Bone marrow smear; May-Grünwald-Giemsa stain: 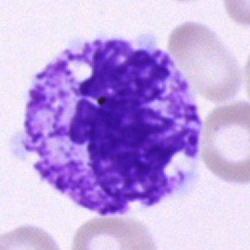 Cell = neutrophil (segmented).